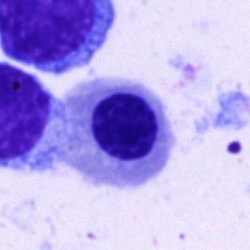
Nucleated red cell.